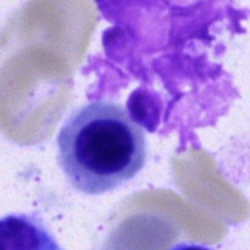
Morphology → nucleated red blood cell.